Bone marrow smear. Single-cell crop. Brightfield, 40× oil-immersion objective.
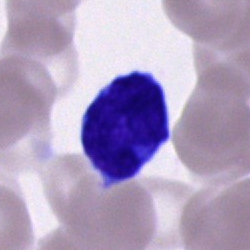The classification is lymphocyte.